Bone marrow aspirate smear; 250×250:
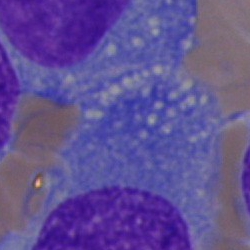

Cell at the center identified as a blast.